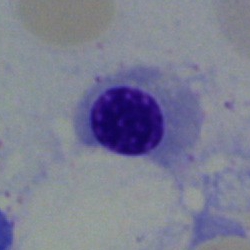
Specimen: bone marrow aspirate smear.
Cell type: nucleated red cell.
Lineage: erythroid.